Image size 400×400 · peripheral blood film — 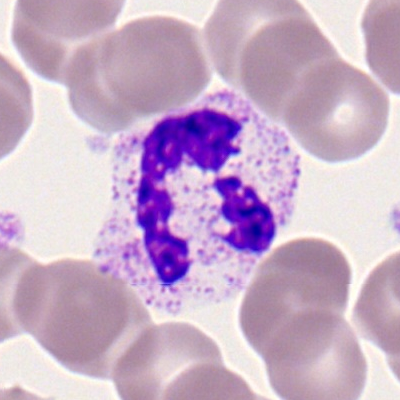

Classification = neutrophil (segmented).